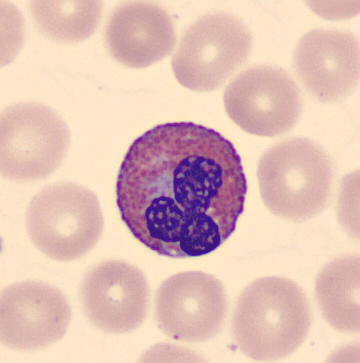Image: 360×363 px; peripheral blood smear; field centered on one cell. Eosinophilic granulocyte.